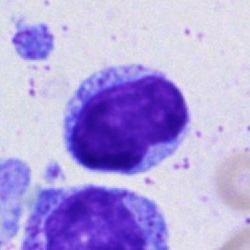

Morphological class: lymphocyte.